Bone marrow aspirate smear:
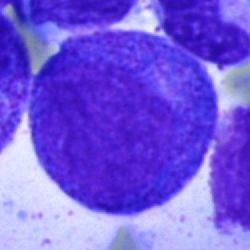Q: What cell is this?
A: Promyelocyte.